Bone marrow smear — 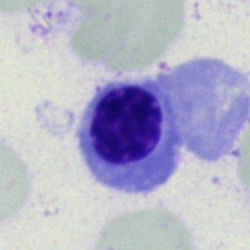
Specimen: bone marrow smear.
Classification: erythroblast.